Bone marrow aspirate smear; image size 250×250; May-Grünwald-Giemsa/Pappenheim stain — 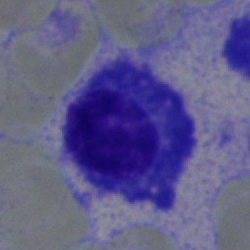 The morphological class is plasmacyte.